250 by 250 pixels · bone marrow smear — 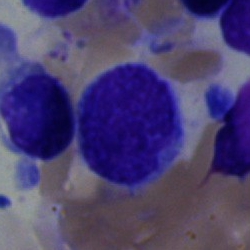

Specimen: bone marrow aspirate smear.
Cell: lymphocyte.